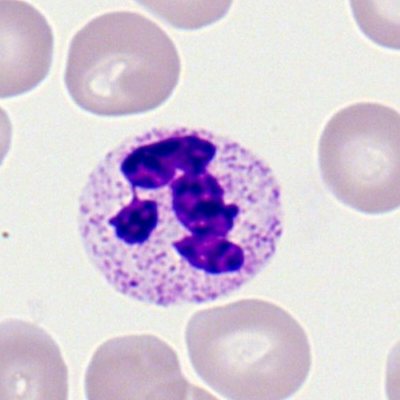

Cell = neutrophil (segmented).